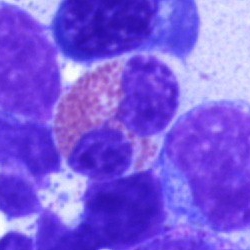 Q: What type of cell is this?
A: An eosinophilic granulocyte.